Bone marrow smear:
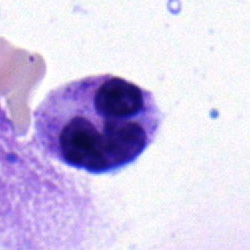

This is a neutrophil (segmented).